Bone marrow smear:
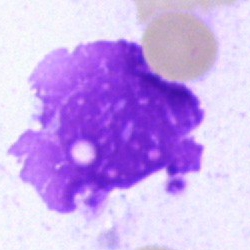
Classification = artifact.